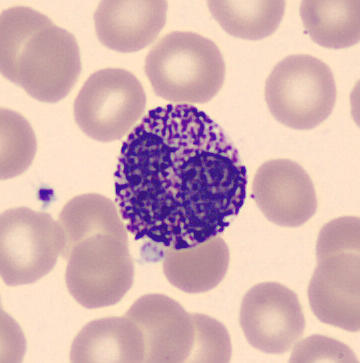Preparation: Peripheral blood smear.

Identified as a basophil.